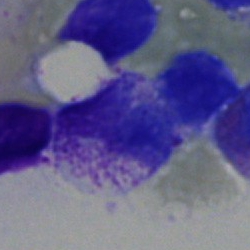
Artifact.